Cropped around one cell. Bone marrow aspirate smear. Image size 250×250.
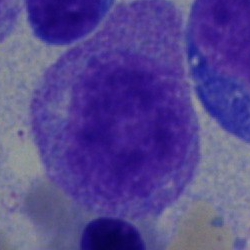Cell type — myelocyte.